Pappenheim-stained; bone marrow aspirate smear: 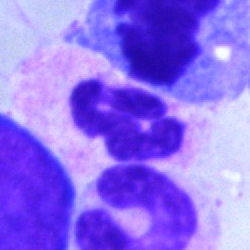 Showing a polymorphonuclear neutrophil.